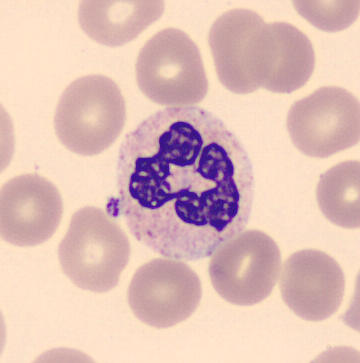

Showing a polymorphonuclear neutrophil.

Peripheral blood smear. Automated cell imaging (CellaVision DM96).